250 by 250 pixels · MGG-stained · bone marrow smear.
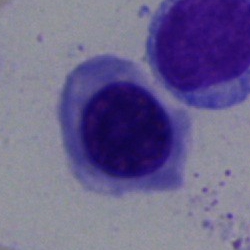 Cell — erythroblast.